Bone marrow aspirate smear · 40× objective, oil immersion:
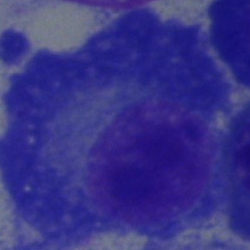

Specimen: bone marrow aspirate smear.
Classification: plasma cell.
Lineage: lymphoid.